Bone marrow smear · 40× objective, oil immersion.
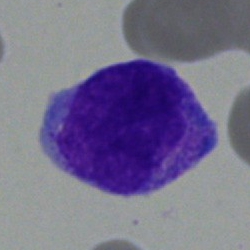

Q: Which cell type is shown here?
A: A blast cell.